May-Grünwald-Giemsa stain; bone marrow aspirate smear.
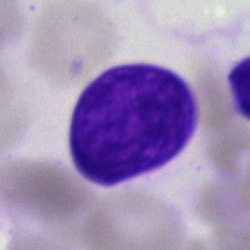
Classification — artefact.